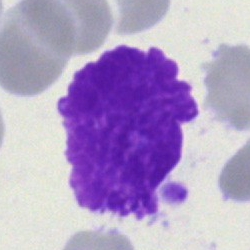
Impression → Gumprecht shadow.